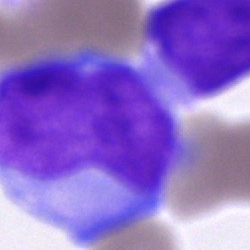
The cell shown is a blast.